Cropped around one cell. Bone marrow smear. May-Grünwald-Giemsa/Pappenheim stain: 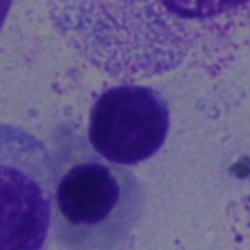
Cell: lymphocyte.